Pappenheim-stained; bone marrow aspirate smear — 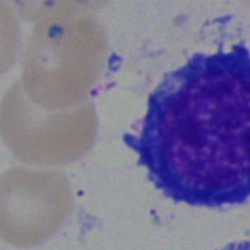

Morphological class — proerythroblast.